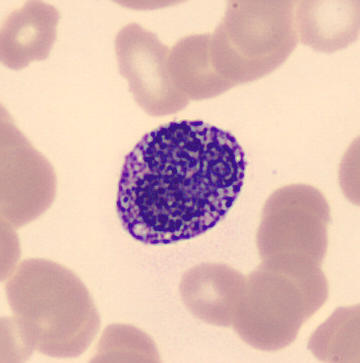
Classification = basophilic granulocyte.